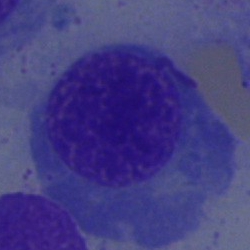

Q: Identify the cell.
A: Normoblast.